Bone marrow smear:
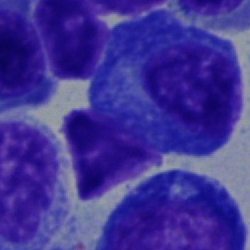
Q: What cell is this?
A: It is a plasmacyte.